Bone marrow smear.
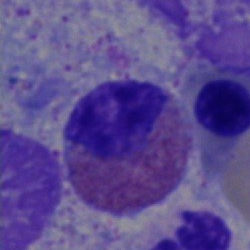
Cell at the center identified as an eosinophilic granulocyte.